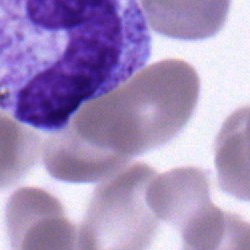
Morphological class: band-form neutrophil.